Bone marrow aspirate smear: 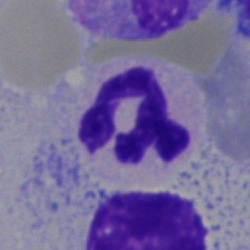 The cell type is polymorphonuclear neutrophil.